Cropped around one cell; bone marrow smear:
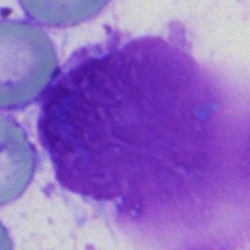

Q: What is shown here?
A: It is an artifact.